Bone marrow smear. May-Grünwald-Giemsa/Pappenheim stain
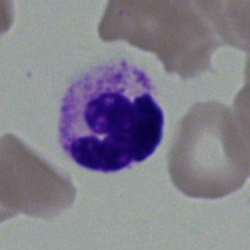 Morphological class = segmented neutrophil.